Bone marrow aspirate smear. 250 by 250 pixels. May-Grünwald-Giemsa/Pappenheim stain — 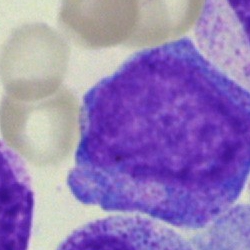Q: What type of cell is this?
A: A promyelocyte.